250×250. Field centered on one cell. Bone marrow aspirate smear — 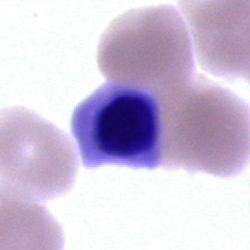
Q: What is shown here?
A: A normoblast.